Bone marrow smear:
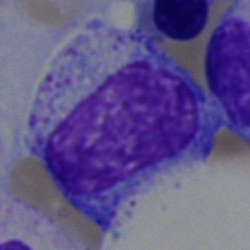 The cell shown is a progranulocyte.